40× oil immersion; bone marrow smear — 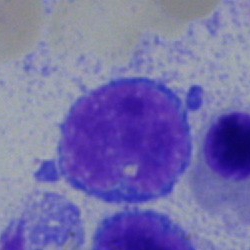
Classification — lymphocyte.